Bone marrow smear · May-Grünwald-Giemsa stain: 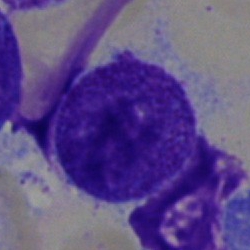 Cell type = promyelocyte.